Bone marrow aspirate smear; May-Grünwald-Giemsa/Pappenheim stain: 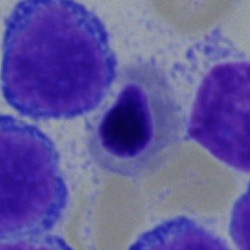
Cell = normoblast.